Bone marrow aspirate smear:
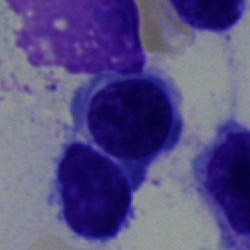

Morphology consistent with a nucleated red blood cell.